Image size 250×250 · bone marrow aspirate smear: 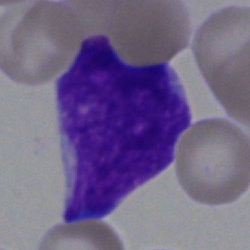

Q: Identify the cell.
A: Blast.